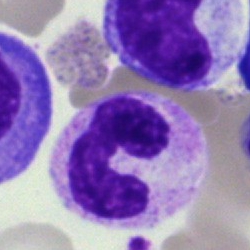
Impression — band neutrophil.